Brightfield microscopy, 40× oil immersion. Bone marrow smear
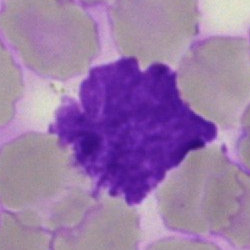

The cell shown is an artefact.